Bone marrow smear · Pappenheim-stained.
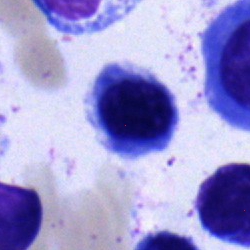 Q: Which cell type is shown here?
A: An erythroblast.